Bone marrow smear — 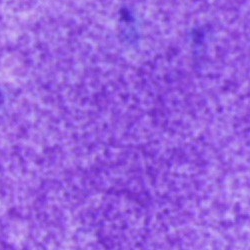Impression — artefact.